Peripheral blood smear — 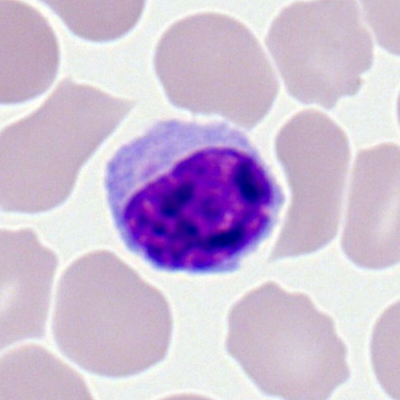

Lymphocyte.